Single-cell crop; 40× objective, oil immersion; bone marrow smear
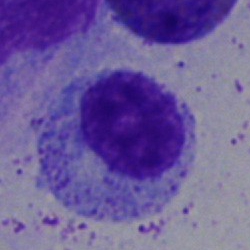Morphological class = promyelocyte.